Bone marrow aspirate smear. 250 by 250 pixels. 40× oil immersion.
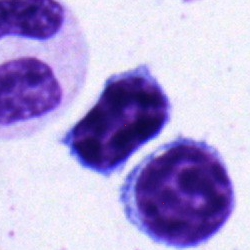
The cell is lymphocyte.